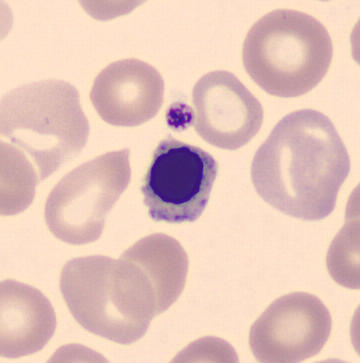

Peripheral blood smear.

Showing a nucleated red blood cell.